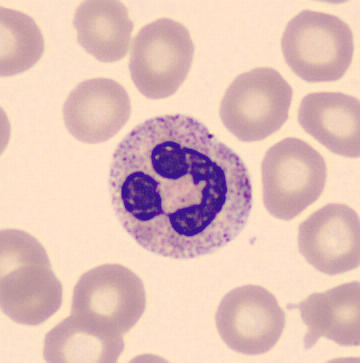Single-cell crop from a peripheral blood smear: segmented neutrophil.